Bone marrow aspirate smear; brightfield microscopy, 40× oil immersion: 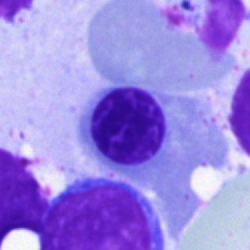

Cell at the center identified as a normoblast.